250×250; bone marrow aspirate smear; May-Grünwald-Giemsa/Pappenheim stain
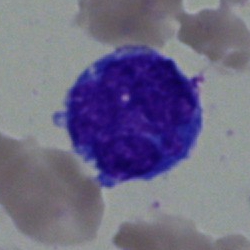 The cell shown is a lymphocyte.